MGG-stained. Image size 250×250. Bone marrow smear — 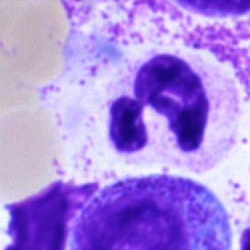The cell shown is a segmented neutrophil.